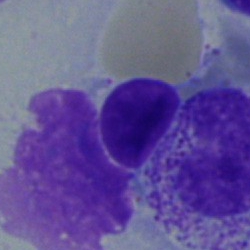
Morphology consistent with a lymphocyte.